Bone marrow aspirate smear:
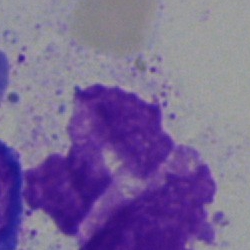
Specimen: bone marrow aspirate smear.
Morphological class: artefact.